Bone marrow aspirate smear.
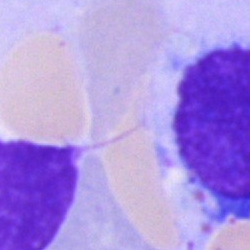
Artefact.